Bone marrow aspirate smear; brightfield, 40× oil-immersion objective; field centered on one cell:
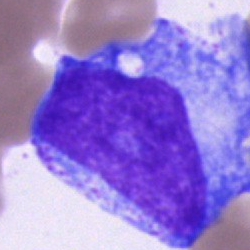This is a progranulocyte.